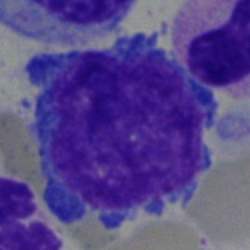Classification = blast.